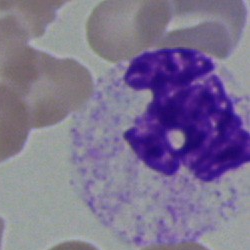 A segmented neutrophil.